Bone marrow aspirate smear — 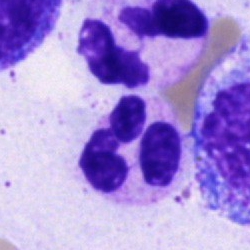
Specimen: bone marrow aspirate smear.
Cell type: segmented neutrophil.